40× oil immersion · MGG-stained · bone marrow aspirate smear — 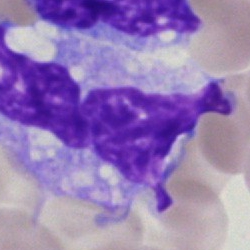

Classification: monocyte.